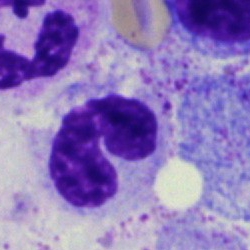
Band-form neutrophil.